Cropped around one cell · bone marrow smear.
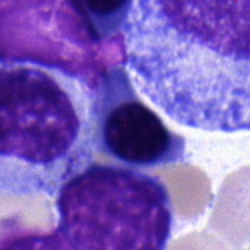Cell: erythroblast.